Bone marrow aspirate smear · Pappenheim-stained
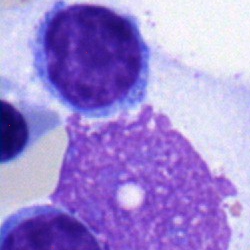
{"cell_type": "erythroblast"}